Bone marrow smear
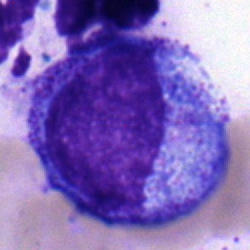
Promyelocyte.